Bone marrow aspirate smear. 40× objective, oil immersion. Cropped around one cell
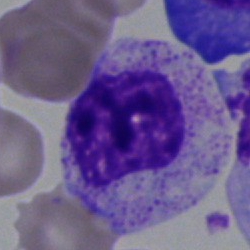
The cell type is myelocyte.